Peripheral blood smear · Romanowsky stain:
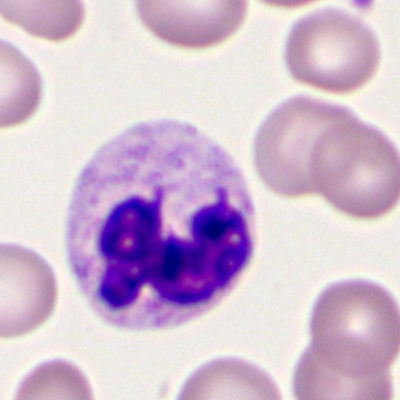
{"cell_type": "polymorphonuclear neutrophil"}